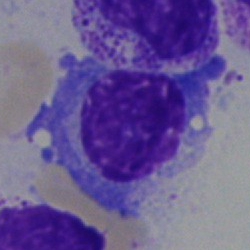

Q: What is shown here?
A: This is a plasmacyte.